Bone marrow smear. 250×250 px
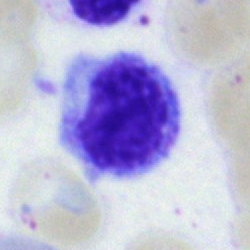 Q: Identify the cell.
A: A myelocyte.